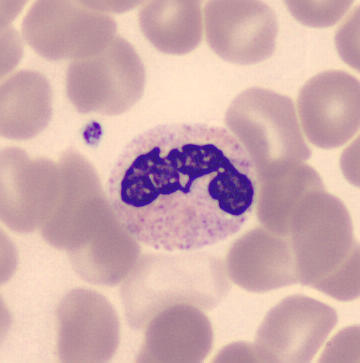
Preparation: Peripheral blood film. Morphology → segmented neutrophil.